MGG-stained · bone marrow aspirate smear:
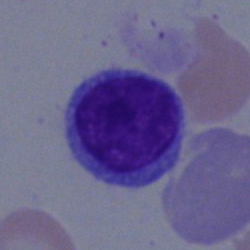 Specimen: bone marrow smear.
Cell: lymphocyte.
Lineage: lymphoid.